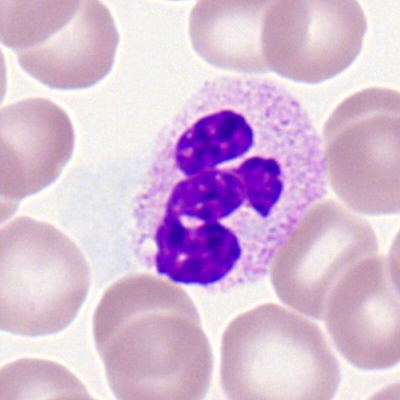Cell at the center identified as a segmented neutrophil.